Bone marrow smear; May-Grünwald-Giemsa/Pappenheim stain.
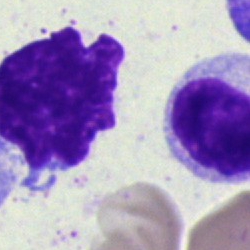
Impression — artefact.